Bone marrow smear: 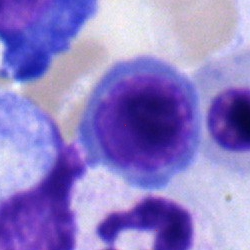Impression → normoblast.